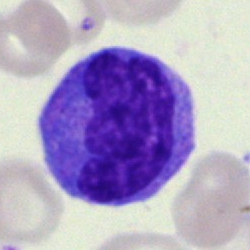
Showing a monocyte.